Bone marrow aspirate smear: 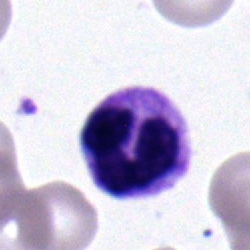
Morphology — polymorphonuclear neutrophil.